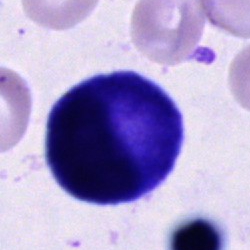 Bone marrow aspirate smear, cell at the center — unidentifiable cell.